40× objective, oil immersion · bone marrow aspirate smear:
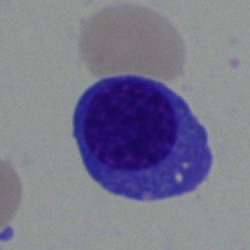

Q: What cell is this?
A: Normoblast.